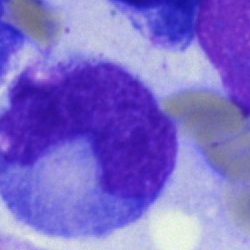
Classification = band-form neutrophil.